Pappenheim-stained; 40× oil immersion; bone marrow aspirate smear — 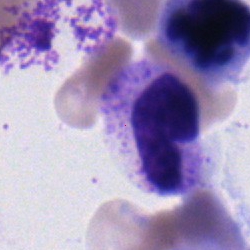Q: Which cell type is shown here?
A: It is a myelocyte.